Brightfield, 100× oil-immersion objective; peripheral blood film; field centered on one cell
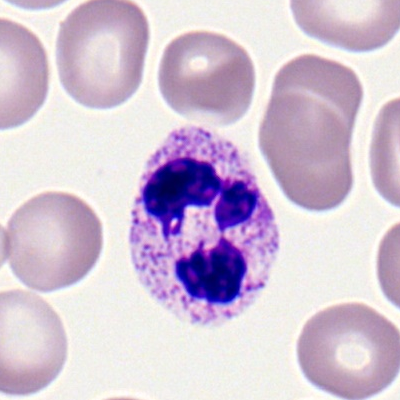Specimen: peripheral blood smear.
Morphological class: neutrophil (segmented).
Lineage: myeloid.